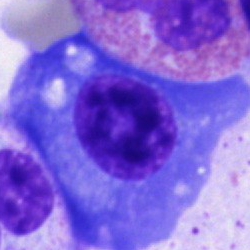

Morphology — plasmacyte.